Bone marrow smear · May-Grünwald-Giemsa/Pappenheim stain:
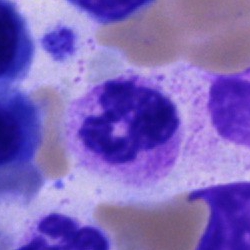Specimen: bone marrow smear.
Morphological class: polymorphonuclear neutrophil.
Lineage: myeloid.